Cropped around one cell · peripheral blood smear:
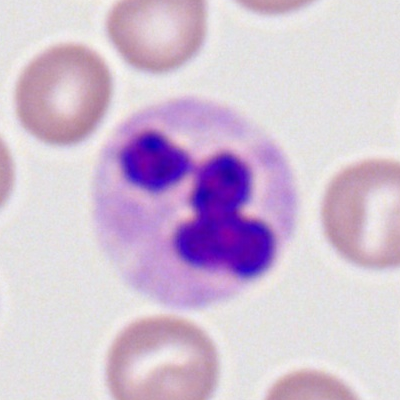Specimen: peripheral blood smear.
Cell: polymorphonuclear neutrophil.